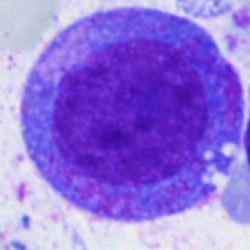 Specimen: bone marrow smear.
Cell type: blast.